May-Grünwald-Giemsa/Pappenheim stain · bone marrow aspirate smear.
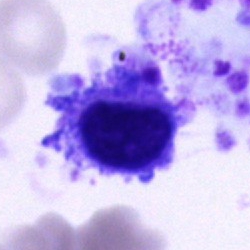

Q: What cell is this?
A: This is an unidentifiable cell.